Bone marrow smear · 40× oil immersion
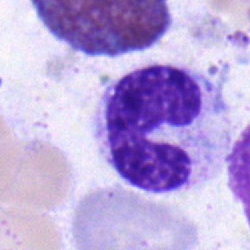 Morphology consistent with a band-form neutrophil.